Bone marrow aspirate smear.
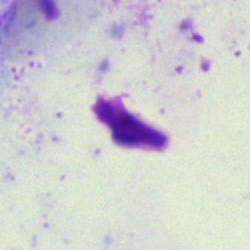Classification: artifact.